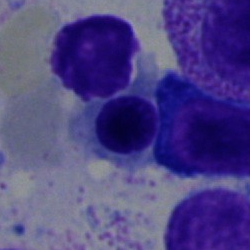

Specimen: bone marrow aspirate smear.
Morphological class: nucleated red cell.